Cell of interest centered in the field. Bone marrow smear.
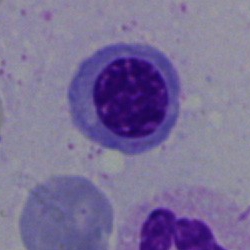 Q: Identify the cell.
A: A normoblast.